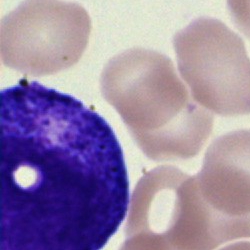

Single-cell crop from a bone marrow smear: progranulocyte.